Bone marrow smear
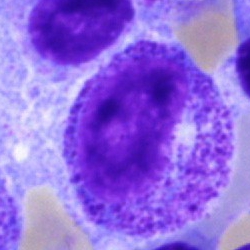Specimen: bone marrow smear.
Morphological class: myelocyte.